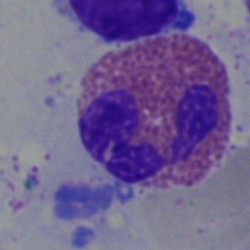
Impression → eosinophil.